Bone marrow smear:
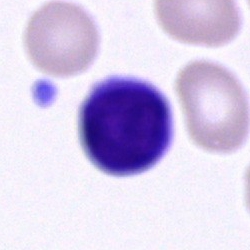
Cell type: lymphocyte.